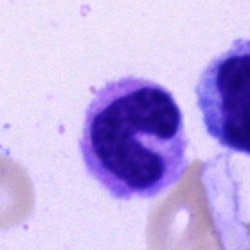
Classification — stab cell.